Bone marrow smear: 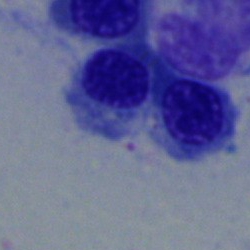 Specimen: bone marrow smear.
Cell: nucleated red blood cell.
Lineage: erythroid.